Bone marrow aspirate smear
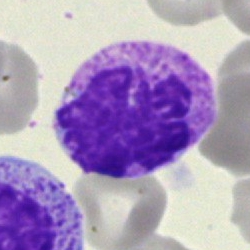

Cell type: polymorphonuclear neutrophil.